Bone marrow aspirate smear:
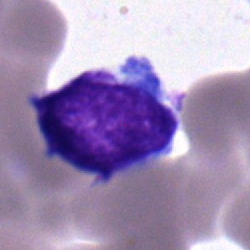
{"cell_type": "blast"}